Bone marrow aspirate smear: 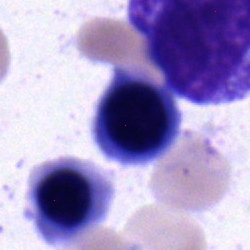Q: What is the morphological classification of this cell?
A: This is an erythroblast.